Brightfield, 100× oil-immersion objective · peripheral blood smear.
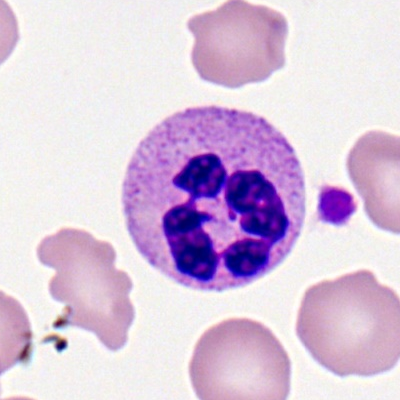The classification is segmented neutrophil.